400 by 400 pixels. Peripheral blood smear
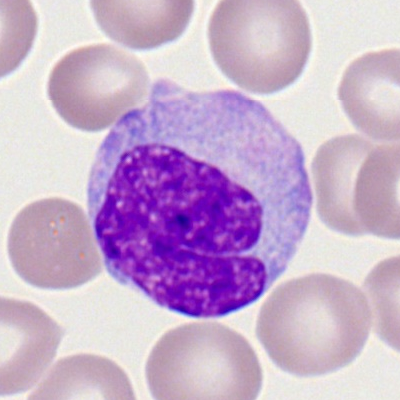 Morphology — monocyte.